Bone marrow aspirate smear:
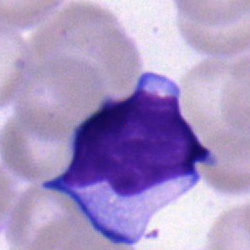
Lymphocyte.